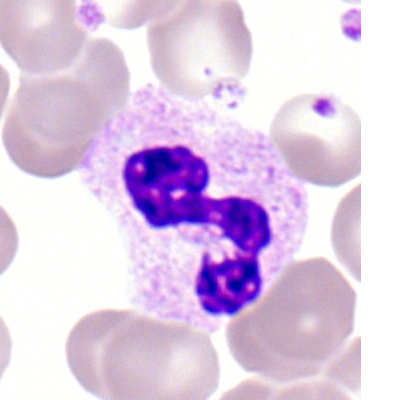
Impression → polymorphonuclear neutrophil.